250×250 px; Pappenheim-stained; bone marrow smear — 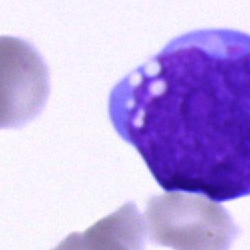Morphology consistent with a blast.